Bone marrow smear.
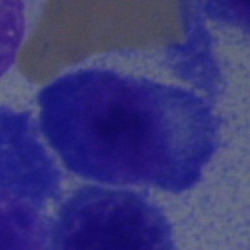

{"cell_type": "plasma cell", "lineage": "lymphoid"}